Bone marrow smear
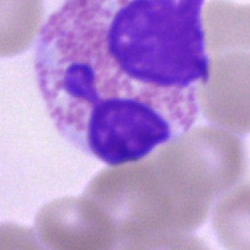

An eosinophil.